Brightfield, 40× oil-immersion objective; bone marrow aspirate smear — 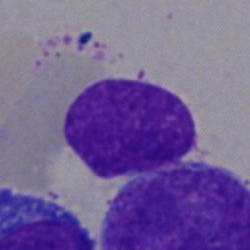
Impression → artefact.